Bone marrow smear
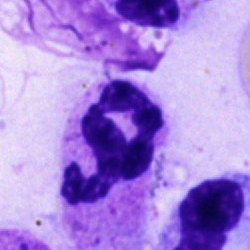

Cell at the center identified as a polymorphonuclear neutrophil.